Bone marrow smear.
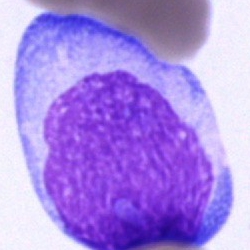

The cell type is blast.